Bone marrow aspirate smear: 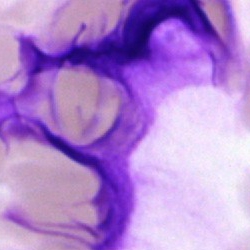

An artefact.